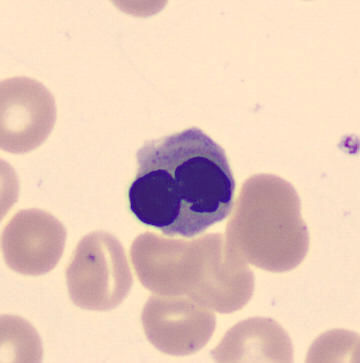Showing a nucleated red blood cell.

Peripheral blood film.